Bone marrow smear · cell of interest centered in the field · image size 250×250 — 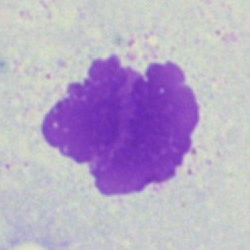 Specimen: bone marrow smear.
Cell type: artifact.